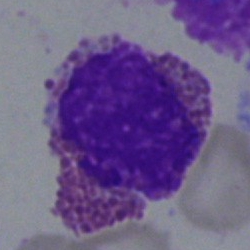

Q: What is shown here?
A: This is an eosinophilic granulocyte.